Bone marrow aspirate smear; Pappenheim-stained; 250×250
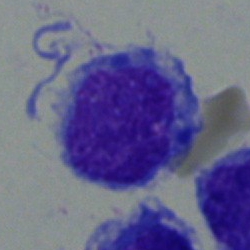Morphology consistent with a blast.